Bone marrow smear: 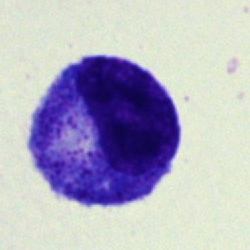 Cell at the center identified as a progranulocyte.